Bone marrow aspirate smear.
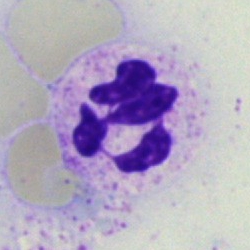Classification — segmented neutrophil.